Bone marrow aspirate smear — 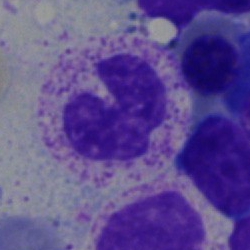

{"cell_type": "neutrophil (segmented)"}